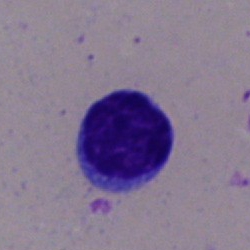

Specimen: bone marrow smear.
Morphological class: lymphocyte.
Lineage: lymphoid.